Bone marrow smear: 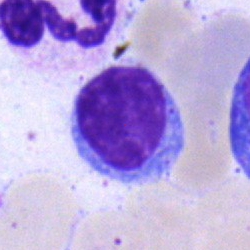
A lymphocyte.